Bone marrow aspirate smear: 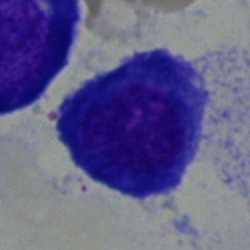

Specimen: bone marrow smear.
Cell type: nucleated red blood cell.